Bone marrow aspirate smear.
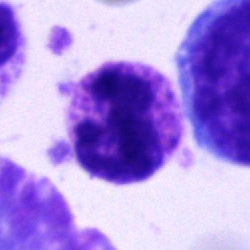
Specimen: bone marrow aspirate smear.
Cell type: segmented neutrophil.
Lineage: myeloid.